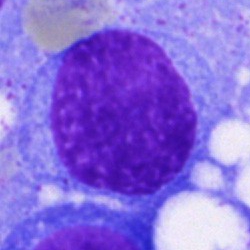
Bone marrow smear showing a blast cell.